Cell of interest centered in the field · bone marrow smear.
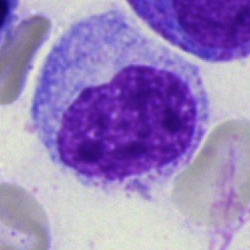Cell — myelocyte.